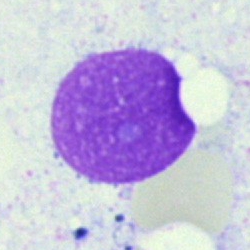
Cell at the center identified as an artefact.